Bone marrow smear; 250×250; brightfield microscopy, 40× oil immersion
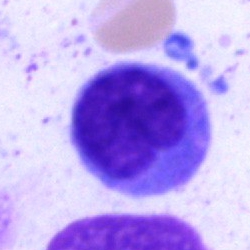 Q: What is the morphological classification of this cell?
A: Monocyte.